Bone marrow smear · 250×250 · cell of interest centered in the field — 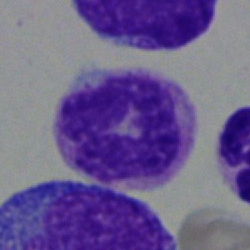

The cell is neutrophil (band).